Bone marrow aspirate smear
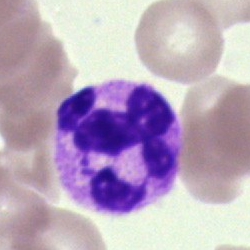
Showing a neutrophil (segmented).